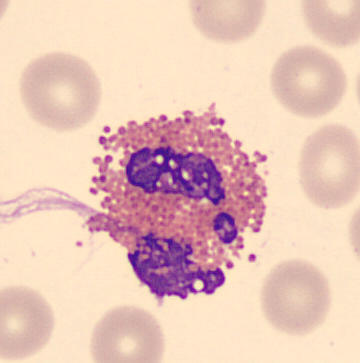 Image: May Grünwald-Giemsa stain; peripheral blood smear; CellaVision DM96.
Cell at the center identified as an eosinophilic granulocyte.